Bone marrow smear
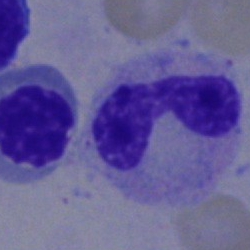 Q: Identify the cell.
A: This is a polymorphonuclear neutrophil.